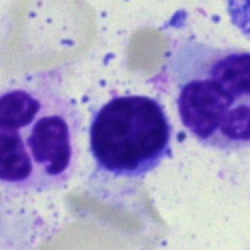 Q: What cell is this?
A: This is a lymphocyte.